400×400 · peripheral blood film · 100× objective, oil immersion:
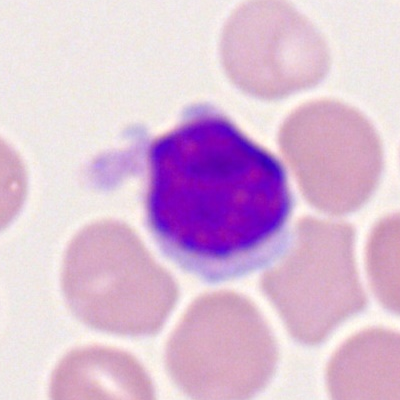
Specimen: peripheral blood film.
Morphological class: lymphocyte.
Lineage: lymphoid.